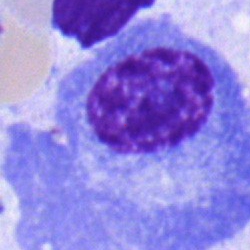Specimen: bone marrow smear.
Cell type: plasmacyte.